Brightfield microscopy, 40× oil immersion. Pappenheim-stained. Bone marrow aspirate smear — 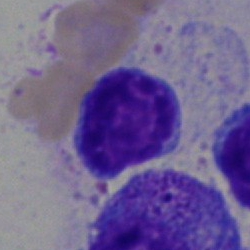Cell: lymphocyte.